Single-cell crop; brightfield, 40× oil-immersion objective; bone marrow smear — 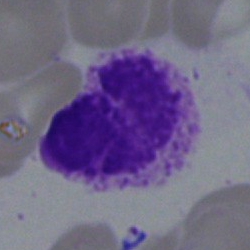 The cell shown is a segmented neutrophil.